Bone marrow smear: 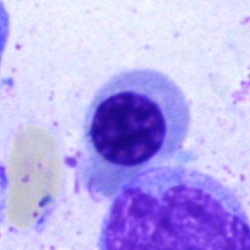Morphology → erythroblast.